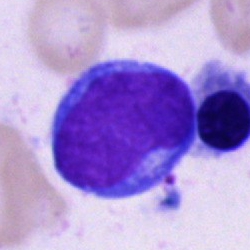
Q: What type of cell is this?
A: It is a blast.